Bone marrow aspirate smear · cell of interest centered in the field · brightfield, 40× oil-immersion objective — 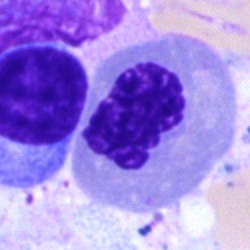
The cell is nucleated red cell.